Bone marrow aspirate smear.
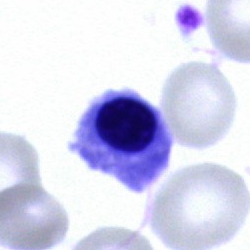
Morphology → nucleated red cell.